Brightfield, 40× oil-immersion objective; bone marrow smear:
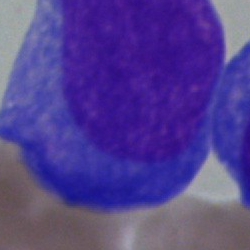 This is a blast.